Bone marrow aspirate smear; 250×250 — 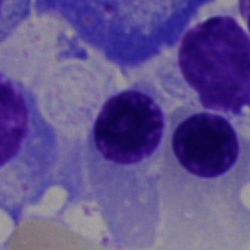Q: What is shown here?
A: Normoblast.